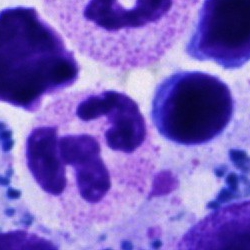
Impression — segmented neutrophil.